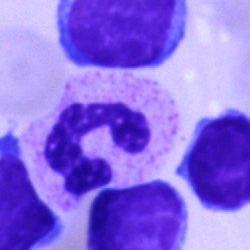 The morphological class is segmented neutrophil.